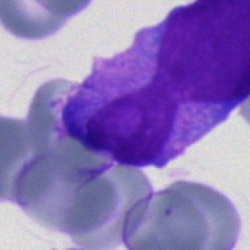 Morphological class — blast.